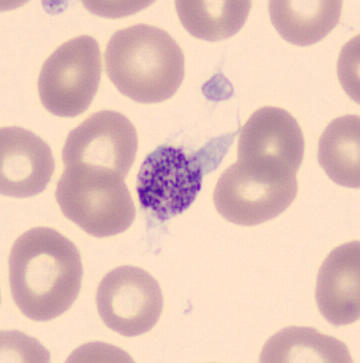
{"cell_type": "thrombocyte"}
Peripheral blood smear. CellaVision DM96 digital cell image.